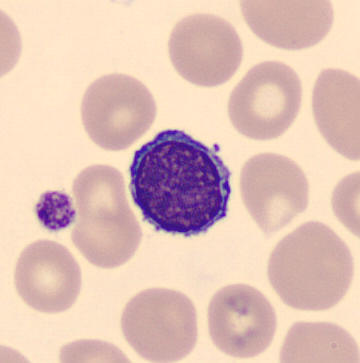 Cell = lymphocyte.
Peripheral blood film.